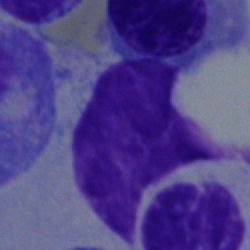Q: What is shown here?
A: It is an artefact.